Bone marrow smear — 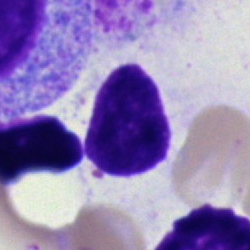

This is an artefact.